Bone marrow smear: 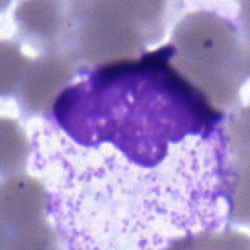 A metamyelocyte.